May-Grünwald-Giemsa/Pappenheim stain; bone marrow smear
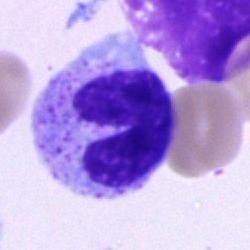 Specimen: bone marrow aspirate smear.
Morphological class: band-form neutrophil.
Lineage: myeloid.